Image size 250×250. Bone marrow smear: 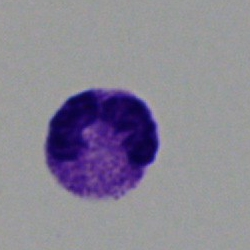 Classification = polymorphonuclear neutrophil.